May-Grünwald-Giemsa/Pappenheim stain. 250 by 250 pixels. Bone marrow smear: 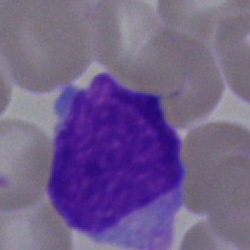Showing a blast cell.